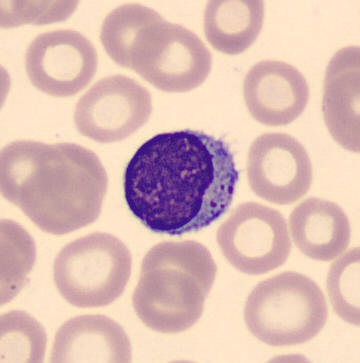 Peripheral blood smear. A lymphocyte.